Brightfield microscopy, 40× oil immersion; bone marrow aspirate smear.
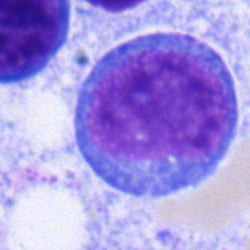 Q: Which cell type is shown here?
A: A blast.